Brightfield, 40× oil-immersion objective. Bone marrow aspirate smear. 250×250
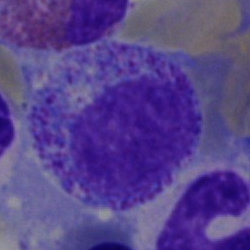Cell at the center identified as a myelocyte.